Bone marrow aspirate smear: 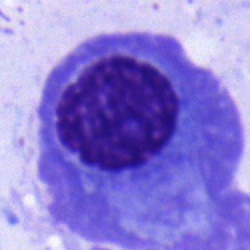Impression — plasma cell.